Bone marrow smear:
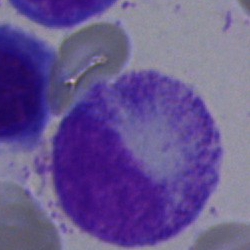

The cell type is progranulocyte.